Bone marrow smear: 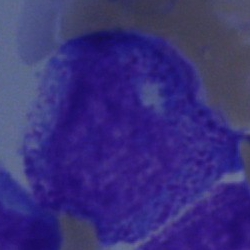
Specimen: bone marrow smear.
Morphological class: promyelocyte.